40× objective, oil immersion. May-Grünwald-Giemsa/Pappenheim stain. Bone marrow smear:
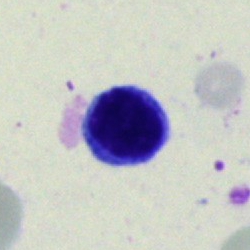

Morphological class: lymphocyte.